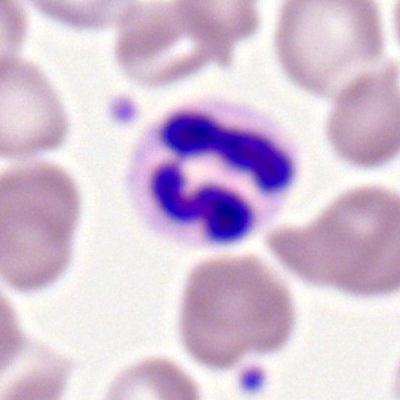The cell type is polymorphonuclear neutrophil.